Bone marrow smear — 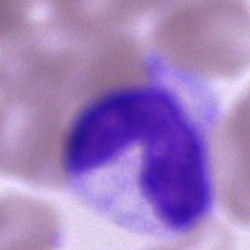Q: What cell is this?
A: Band neutrophil.